Romanowsky-type stain. Peripheral blood film. Cropped around one cell:
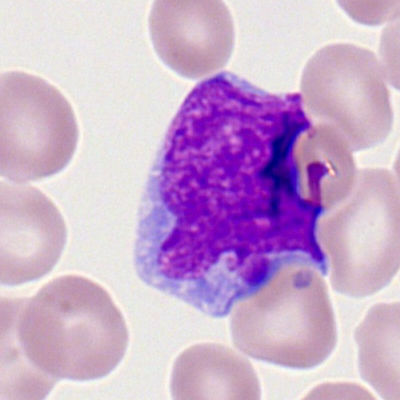 Cell at the center identified as a myeloid blast.